Peripheral blood film — 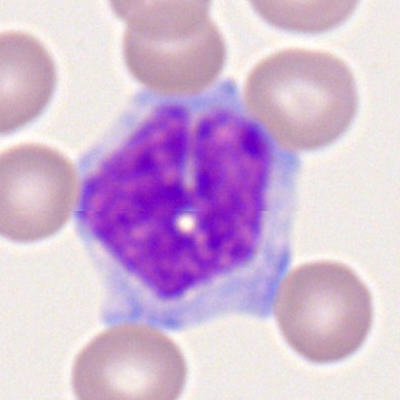Morphology consistent with a monocyte.